250 by 250 pixels. Bone marrow smear:
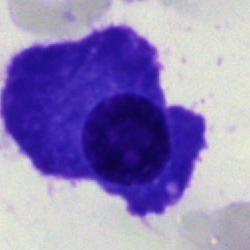 This is a plasma cell.